May-Grünwald-Giemsa stain; bone marrow smear
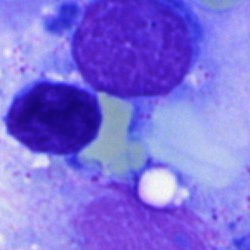Morphology consistent with a lymphocyte.